Bone marrow smear:
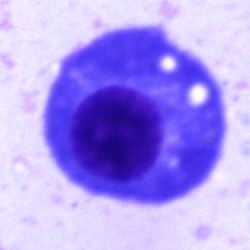 A plasma cell.